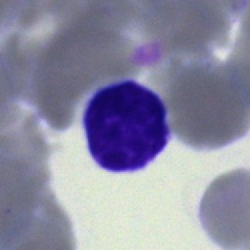 Single-cell crop from a bone marrow smear: lymphocyte.